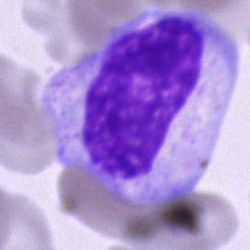Morphology consistent with an unidentifiable cell.